May-Grünwald-Giemsa stain · bone marrow aspirate smear · 40× objective, oil immersion
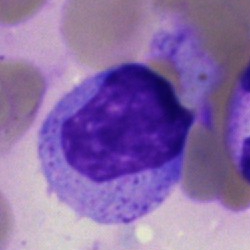

Q: What is shown here?
A: It is a myelocyte.